Image size 250×250; bone marrow smear — 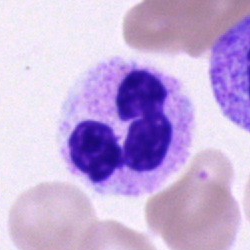Q: Which cell type is shown here?
A: This is a segmented neutrophil.